Cell of interest centered in the field; bone marrow smear; May-Grünwald-Giemsa stain: 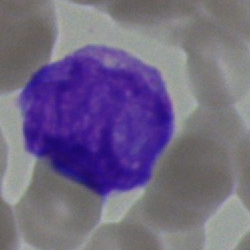

Q: Identify the cell.
A: A blast.